100× oil immersion, 14.14 px/µm. Peripheral blood smear: 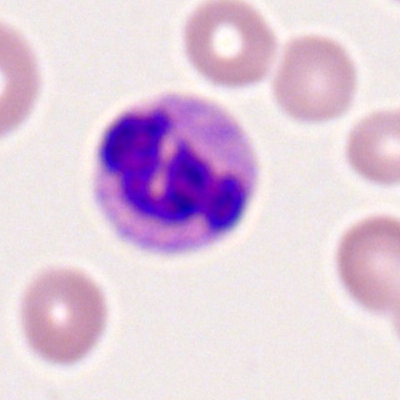 This is a segmented neutrophil.